Brightfield, 40× oil-immersion objective · bone marrow smear
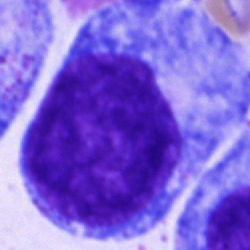This is a promyelocyte.